Bone marrow smear. MGG-stained — 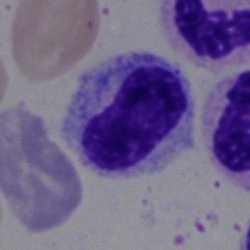Cell = metamyelocyte.